Bone marrow aspirate smear; brightfield microscopy, 40× oil immersion:
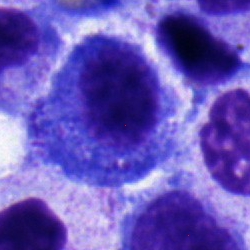
Cell: promyelocyte.